Bone marrow aspirate smear. 250×250 px — 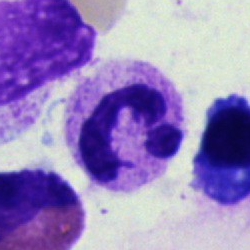Specimen: bone marrow aspirate smear.
Morphological class: segmented neutrophil.
Lineage: myeloid.